Bone marrow smear:
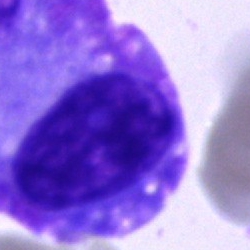Q: What type of cell is this?
A: It is a plasmacyte.